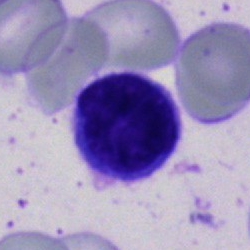

This is a lymphocyte.